Cell of interest centered in the field; 250×250 px; bone marrow aspirate smear: 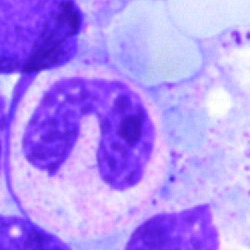

Specimen: bone marrow smear.
Cell type: neutrophil (segmented).
Lineage: myeloid.